Peripheral blood smear
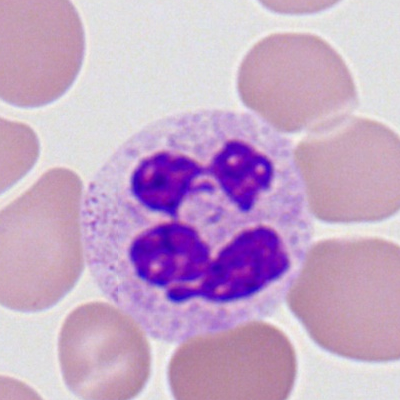

Cell at the center identified as a polymorphonuclear neutrophil.